Bone marrow aspirate smear. Pappenheim-stained.
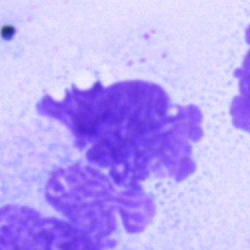 The cell is artifact.